Bone marrow aspirate smear.
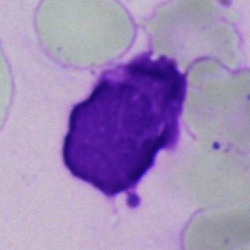

Cell type = artefact.